Bone marrow aspirate smear; Pappenheim-stained; brightfield microscopy, 40× oil immersion: 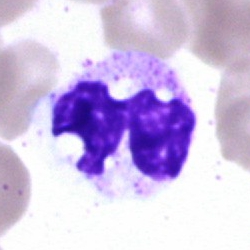

Cell = segmented neutrophil.